Bone marrow smear
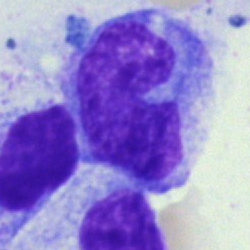

This is a monocyte.